Bone marrow smear:
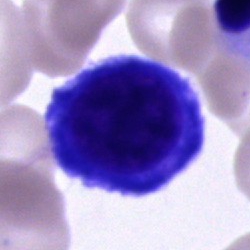 This is an unidentifiable cell.